Peripheral blood smear:
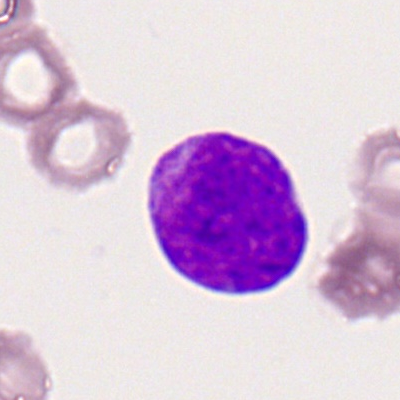Cell: myeloblast.